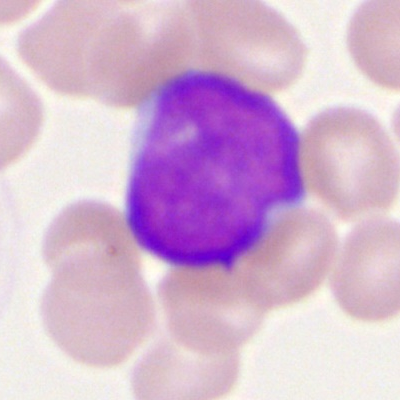
Myeloblast.